Bone marrow smear. May-Grünwald-Giemsa/Pappenheim stain:
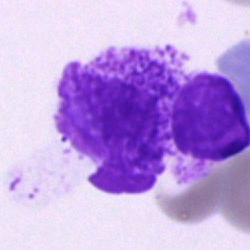 The cell shown is an artefact.